Bone marrow aspirate smear: 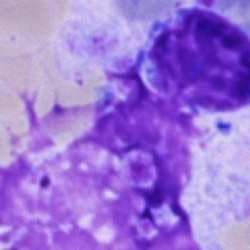

{"cell_type": "artifact"}